Bone marrow smear: 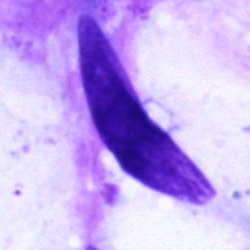

Morphology consistent with an artefact.